Bone marrow aspirate smear:
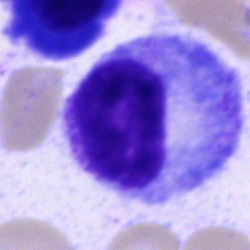Q: What is shown here?
A: It is a promyelocyte.